Bone marrow smear.
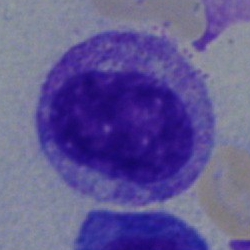Specimen: bone marrow aspirate smear.
Cell: myelocyte.